Bone marrow smear
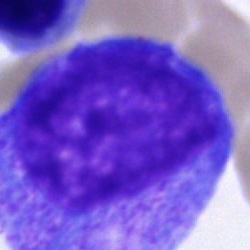

The cell is progranulocyte.